Bone marrow aspirate smear: 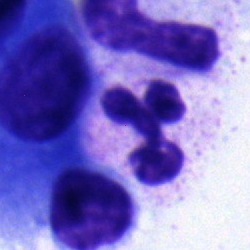Cell at the center identified as a polymorphonuclear neutrophil.